40× oil immersion. Bone marrow smear:
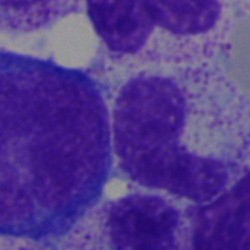 A band-form neutrophil.